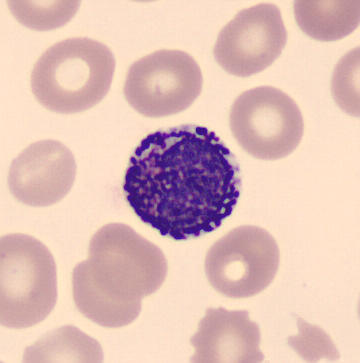
MGG-stained · peripheral blood smear.

Classification = basophilic granulocyte.